May-Grünwald-Giemsa/Pappenheim stain; bone marrow aspirate smear
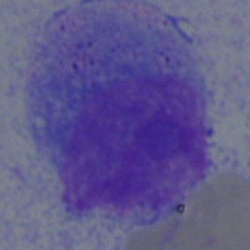
Cell type = blast.